Bone marrow aspirate smear:
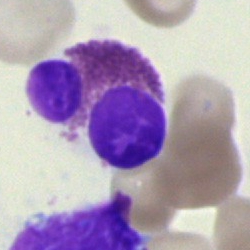
Morphology consistent with an eosinophilic granulocyte.